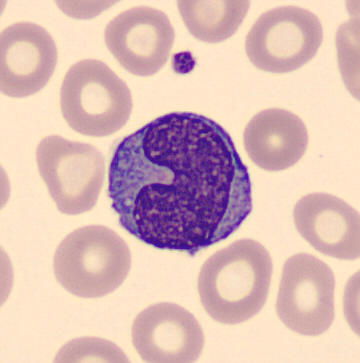Specimen: peripheral blood smear.
Classification: monocyte.
Lineage: myeloid.